40× objective, oil immersion · bone marrow aspirate smear.
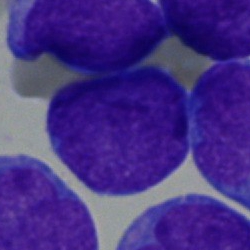 Cell at the center identified as a blast.